Image size 250×250; bone marrow smear
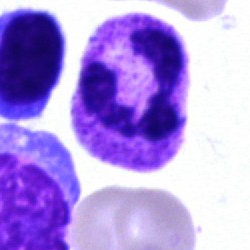Showing a polymorphonuclear neutrophil.